Bone marrow smear. 250×250 — 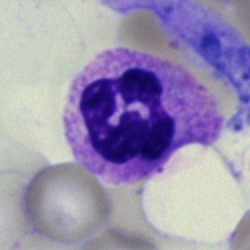Q: What is shown here?
A: It is a polymorphonuclear neutrophil.